Bone marrow smear — 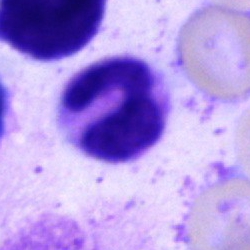 Cell = polymorphonuclear neutrophil.